Bone marrow aspirate smear · field centered on one cell:
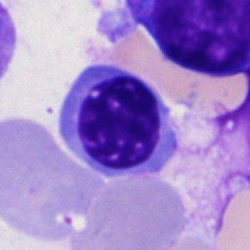
The classification is nucleated red cell.